Bone marrow smear. Brightfield, 40× oil-immersion objective: 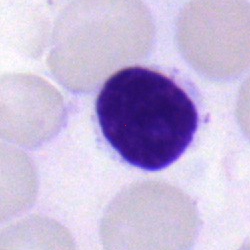Q: What cell is this?
A: A lymphocyte.